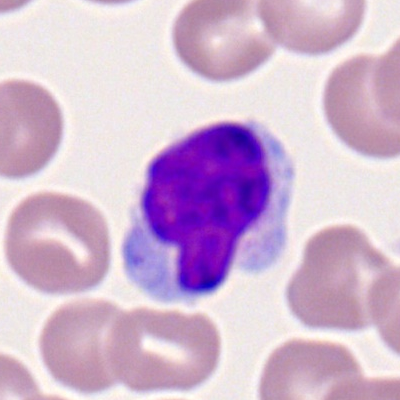
Impression — typical lymphocyte.